Bone marrow smear — 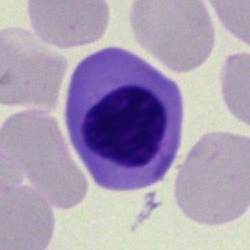 Morphology → normoblast.